Bone marrow smear; May-Grünwald-Giemsa stain:
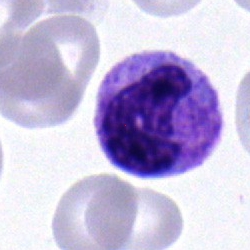
Showing a stab cell.